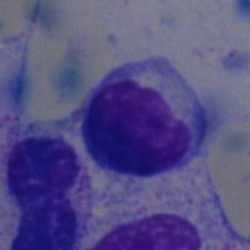
A lymphocyte.